Bone marrow smear — 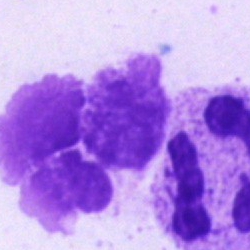 Q: What cell is this?
A: A segmented neutrophil.